Cropped around one cell · bone marrow smear · Pappenheim-stained:
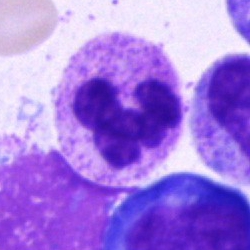

Specimen: bone marrow aspirate smear.
Morphological class: segmented neutrophil.
Lineage: myeloid.